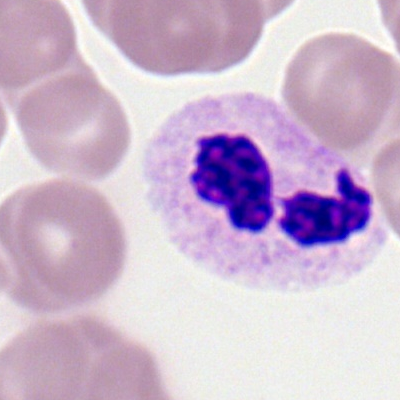The cell is segmented neutrophil.